Bone marrow smear. Field centered on one cell. May-Grünwald-Giemsa/Pappenheim stain.
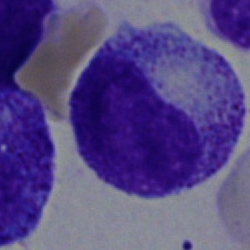Specimen: bone marrow aspirate smear.
Cell type: myelocyte.
Lineage: myeloid.